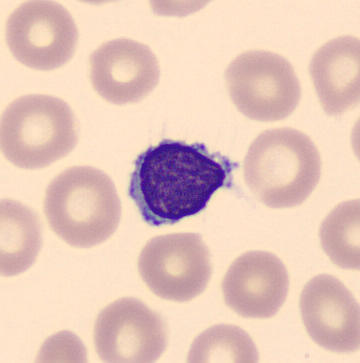
Morphology — lymphocyte. Image size 360×363; field centered on one cell; peripheral blood film.